Bone marrow aspirate smear; image size 250×250:
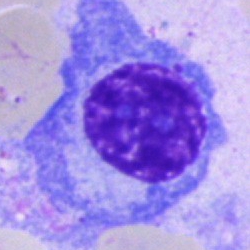
The classification is plasmacyte.